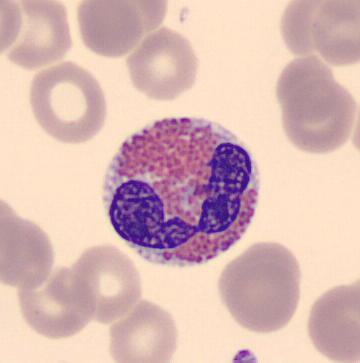An eosinophil on a peripheral blood smear.